Bone marrow smear — 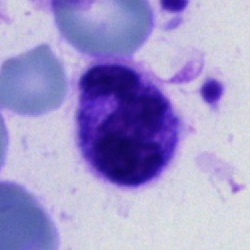Morphology → segmented neutrophil.